Bone marrow smear
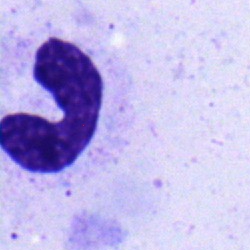 A stab cell.